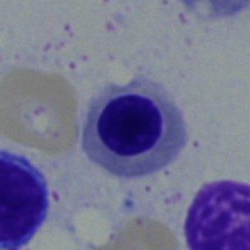
Specimen: bone marrow smear.
Morphological class: normoblast.